Single-cell crop · 40× oil immersion · bone marrow smear.
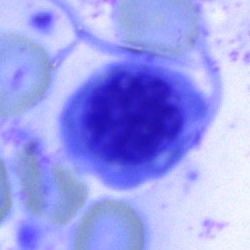Impression → nucleated red cell.